Field centered on one cell; bone marrow aspirate smear.
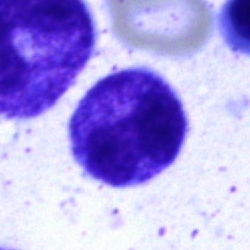

Cell type = segmented neutrophil.